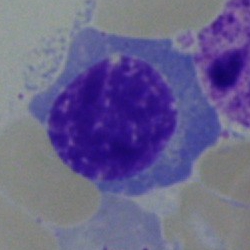 Q: What is the morphological classification of this cell?
A: A nucleated red cell.